40× oil immersion; bone marrow smear
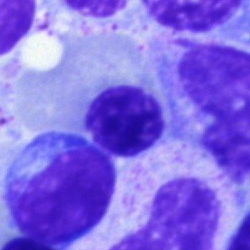This is a nucleated red cell.